Bone marrow aspirate smear · 40× objective, oil immersion: 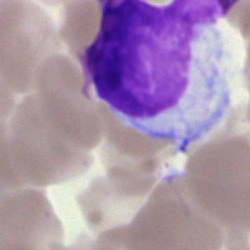 This is an artifact.